Cropped around one cell; bone marrow aspirate smear: 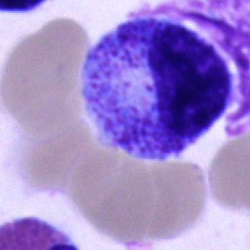Q: Which cell type is shown here?
A: A promyelocyte.